250 by 250 pixels; bone marrow smear:
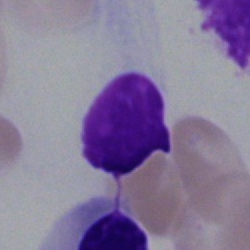This is an artifact.